Pappenheim-stained · bone marrow aspirate smear.
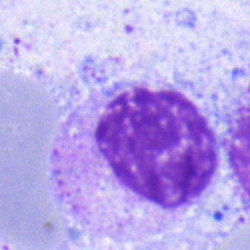Morphological class: myelocyte.